Bone marrow smear
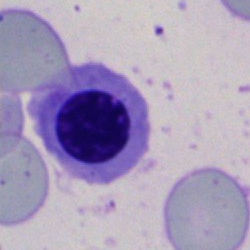
Cell: nucleated red blood cell.